Image size 250×250. 40× oil immersion. Bone marrow smear.
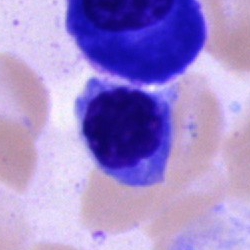Q: What type of cell is this?
A: Nucleated red cell.